Bone marrow smear · cell of interest centered in the field — 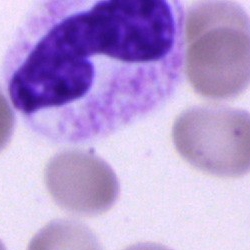 Morphology → polymorphonuclear neutrophil.